Field centered on one cell; bone marrow smear:
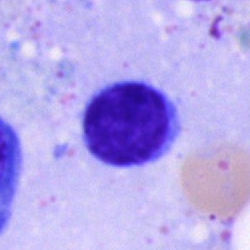
Cell at the center identified as a lymphocyte.